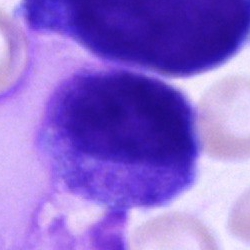 Cell type: unidentifiable cell.